Bone marrow smear:
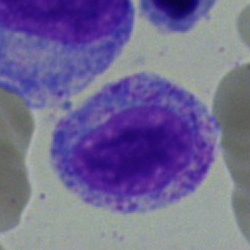The morphological class is myelocyte.